Brightfield, 40× oil-immersion objective; bone marrow smear; image size 250×250: 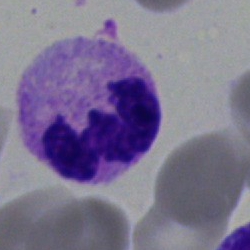
Polymorphonuclear neutrophil.